Bone marrow aspirate smear
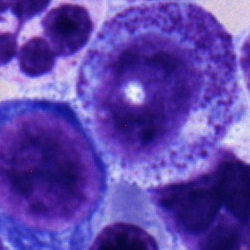

Specimen: bone marrow smear.
Classification: progranulocyte.
Lineage: myeloid.